Bone marrow aspirate smear
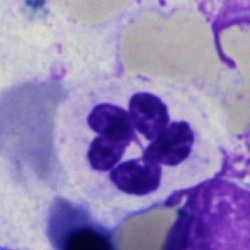

Cell at the center identified as a neutrophil (segmented).